May-Grünwald-Giemsa/Pappenheim stain. Brightfield, 40× oil-immersion objective. Bone marrow aspirate smear — 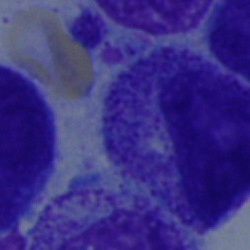
Morphology consistent with a myelocyte.